Bone marrow aspirate smear · 40× oil immersion · cropped around one cell: 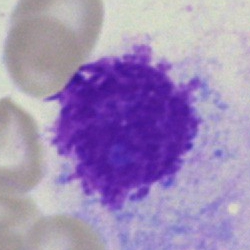Q: What is shown here?
A: Artefact.